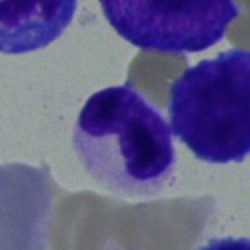

A neutrophil (band) on a bone marrow smear.